Bone marrow aspirate smear; cropped around one cell:
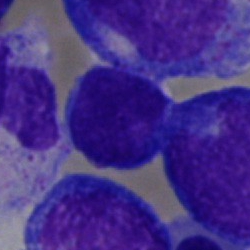

Cell type: lymphocyte.